Bone marrow aspirate smear — 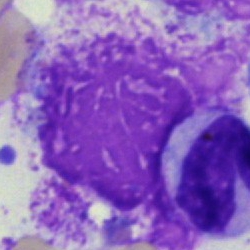

Q: What is shown here?
A: This is an artifact.